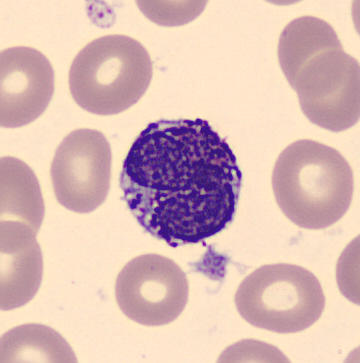

Q: What is shown here?
A: Basophil.